Bone marrow aspirate smear:
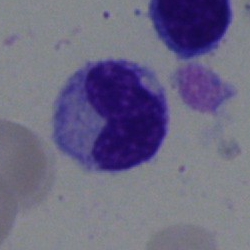 Q: Identify the cell.
A: A stab cell.